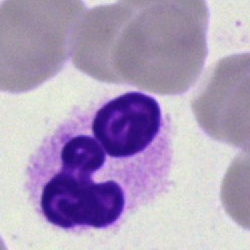
Neutrophil (segmented).